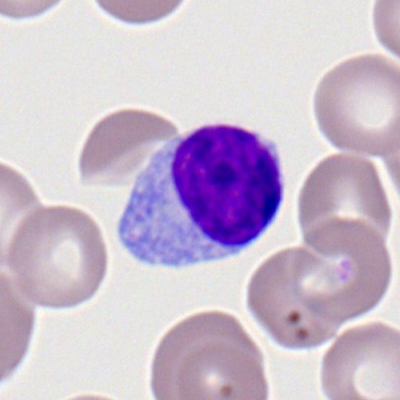A typical lymphocyte.